Bone marrow smear. Field centered on one cell — 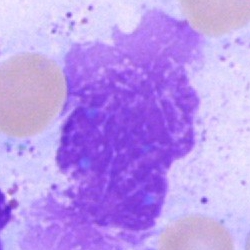The cell shown is an artifact.